Bone marrow smear; brightfield, 40× oil-immersion objective.
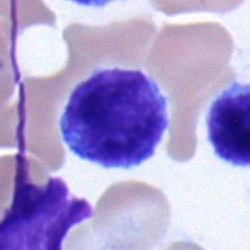 A lymphocyte.